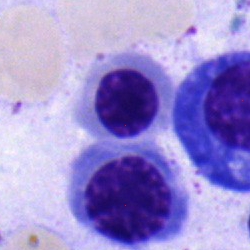The morphological class is normoblast.